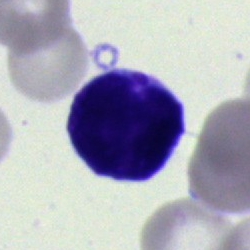
The morphological class is blast.